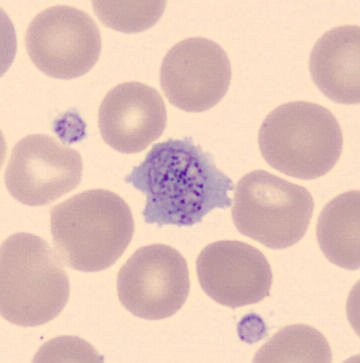
Morphological class — thrombocyte.